Single-cell crop. Bone marrow aspirate smear: 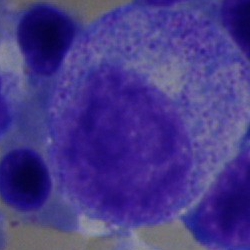
Promyelocyte.